Bone marrow smear — 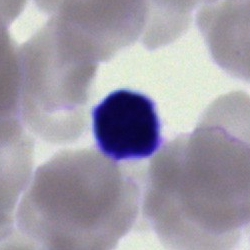
The cell shown is a lymphocyte.